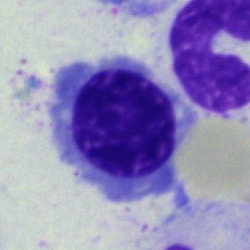

Classification — normoblast.